Bone marrow aspirate smear · May-Grünwald-Giemsa/Pappenheim stain — 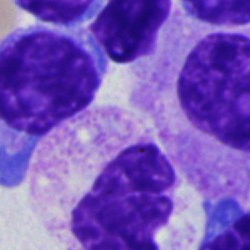 This is a polymorphonuclear neutrophil.